Peripheral blood film:
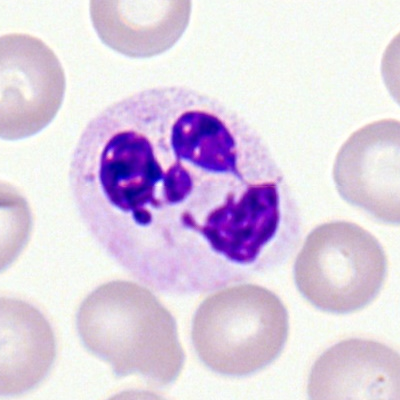

The cell is polymorphonuclear neutrophil.